Bone marrow aspirate smear
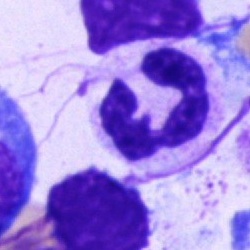 Q: What is shown here?
A: This is a polymorphonuclear neutrophil.